Brightfield microscopy, 40× oil immersion; 250×250 px; bone marrow aspirate smear:
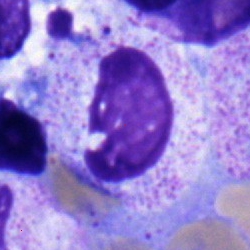Classification = metamyelocyte.